Bone marrow aspirate smear.
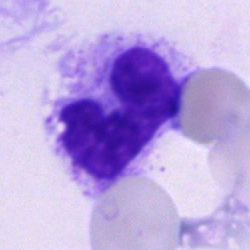Morphological class: band neutrophil.